Peripheral blood film · brightfield, 100× oil-immersion objective · Romanowsky stain: 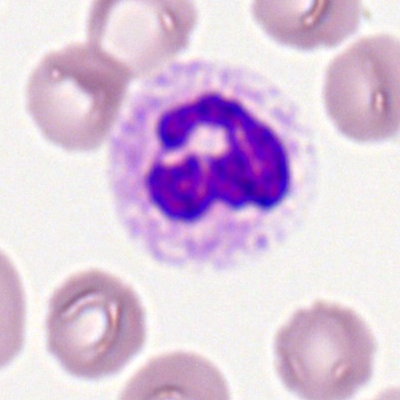
This is a segmented neutrophil.